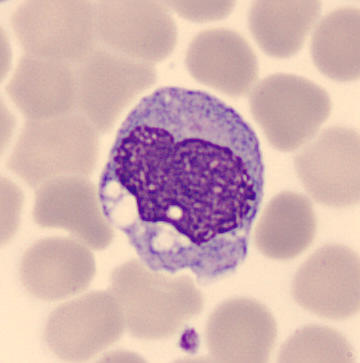
Preparation: Peripheral blood smear.
A monocyte.